Bone marrow aspirate smear — 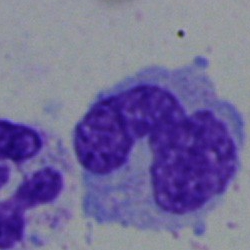{"cell_type": "monocyte"}